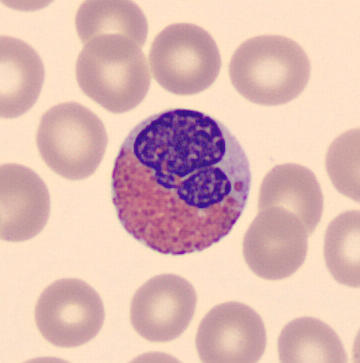
Morphology consistent with an eosinophilic granulocyte.